Bone marrow aspirate smear — 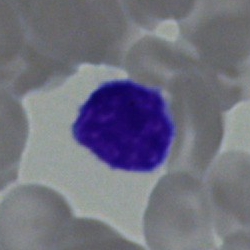The morphological class is lymphocyte.